250×250 px · bone marrow smear.
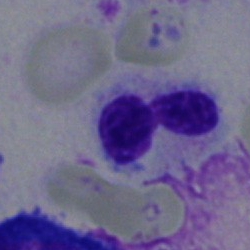
Showing a polymorphonuclear neutrophil.